Bone marrow smear:
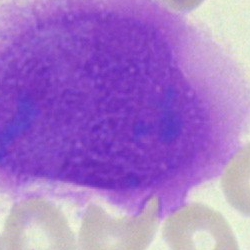Cell: artifact.